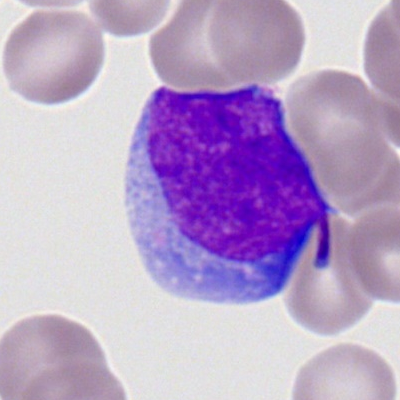

Q: Which cell type is shown here?
A: This is a myeloblast.